Peripheral blood film: 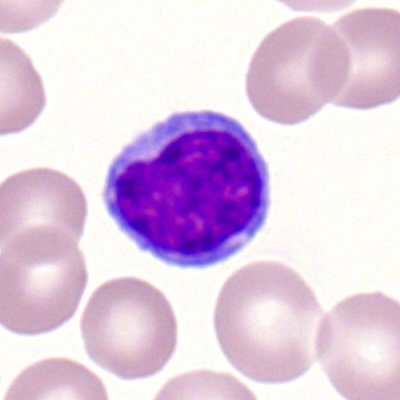 {"cell_type": "typical lymphocyte", "lineage": "lymphoid"}